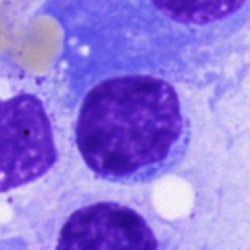

Morphology consistent with a lymphocyte.